Bone marrow aspirate smear; cropped around one cell; 250×250:
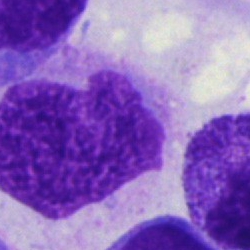
The cell shown is an artifact.